Bone marrow smear:
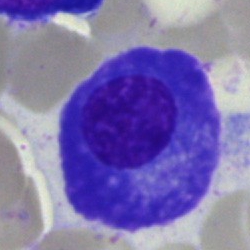 Q: What cell is this?
A: It is a plasma cell.